Bone marrow aspirate smear — 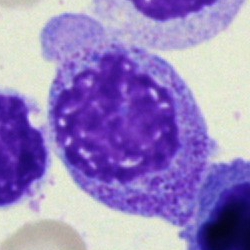 Showing a myelocyte.